40× oil immersion. Bone marrow smear: 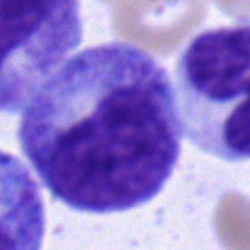Cell type — metamyelocyte.